Bone marrow aspirate smear — 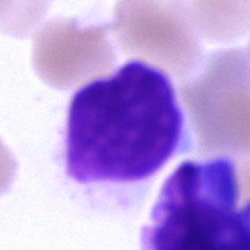 Q: What is shown here?
A: Artefact.